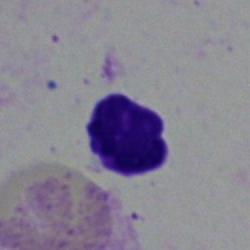
An artefact.